Single-cell crop. Bone marrow smear:
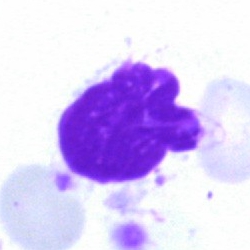Cell at the center identified as an artifact.